Peripheral blood film
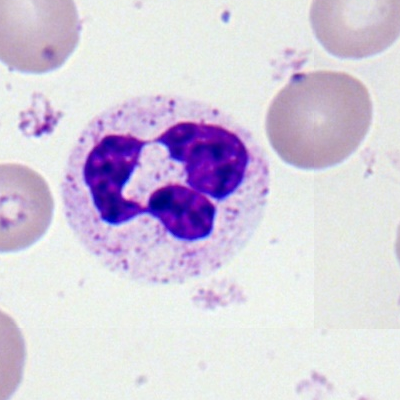

Morphological class = segmented neutrophil.